Peripheral blood smear — 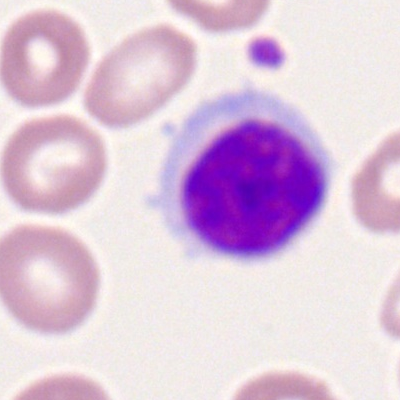Cell at the center identified as a typical lymphocyte.